Bone marrow aspirate smear
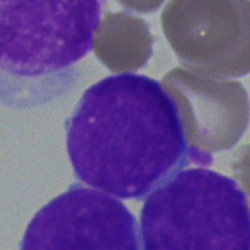A blast cell.